Bone marrow smear. Cell of interest centered in the field
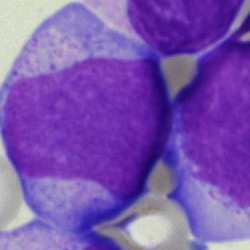

Blast cell.